250×250 · MGG-stained · bone marrow smear
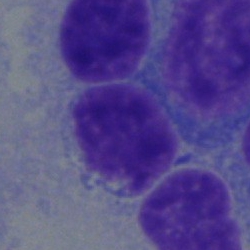

Specimen: bone marrow smear.
Cell: lymphocyte.